Bone marrow smear — 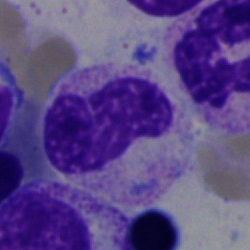
Showing a stab cell.